Bone marrow aspirate smear:
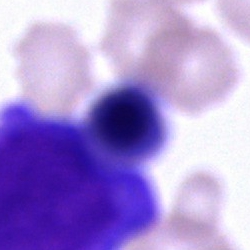
Cell: unidentifiable cell.